Bone marrow aspirate smear · 250×250 — 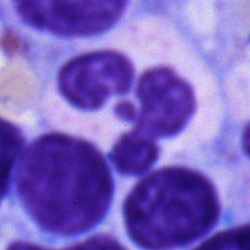

Impression → neutrophil (segmented).